Bone marrow smear:
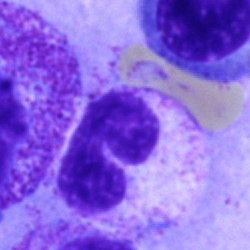 Segmented neutrophil.